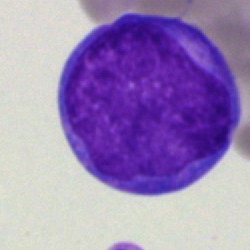 A blast cell on a bone marrow smear.